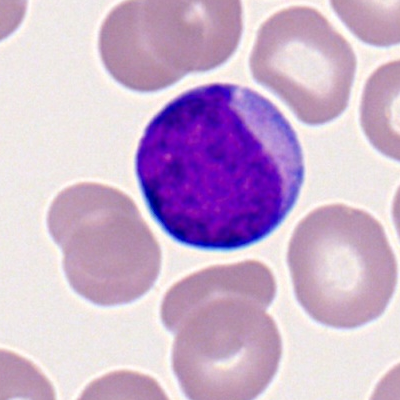This is a myeloid blast.